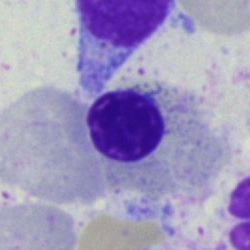
Showing a nucleated red blood cell.